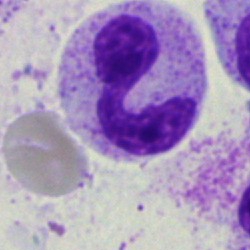Specimen: bone marrow aspirate smear.
Morphological class: polymorphonuclear neutrophil.